Bone marrow smear; May-Grünwald-Giemsa/Pappenheim stain: 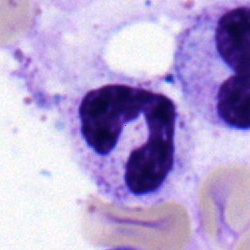 Polymorphonuclear neutrophil.